Bone marrow aspirate smear: 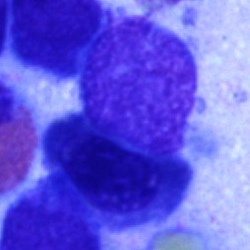
Cell — erythroblast.